Bone marrow aspirate smear. 40× oil immersion. Pappenheim-stained.
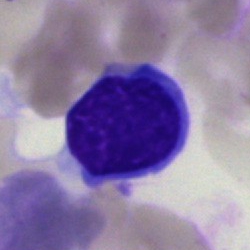A lymphocyte.